Bone marrow aspirate smear
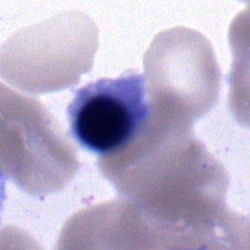
{"cell_type": "nucleated red cell", "lineage": "erythroid"}